Bone marrow smear
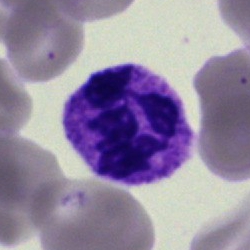

Q: What is shown here?
A: This is a polymorphonuclear neutrophil.